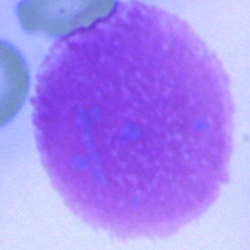

Cell: artifact.